Single-cell crop. Bone marrow aspirate smear. 250 by 250 pixels — 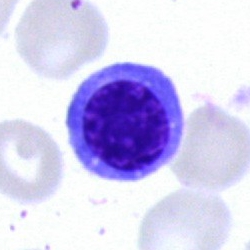

Cell: normoblast.